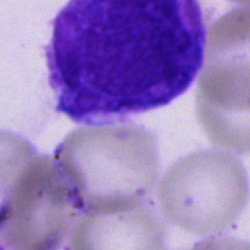Morphological class = artefact.